May-Grünwald-Giemsa/Pappenheim stain. Bone marrow aspirate smear:
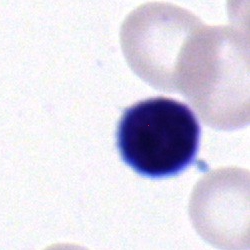

Cell at the center identified as a lymphocyte.